250×250; bone marrow aspirate smear: 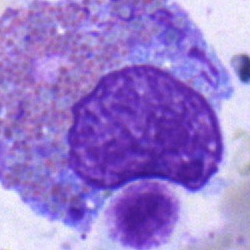
Specimen: bone marrow aspirate smear.
Morphological class: eosinophilic granulocyte.
Lineage: myeloid.